Peripheral blood film.
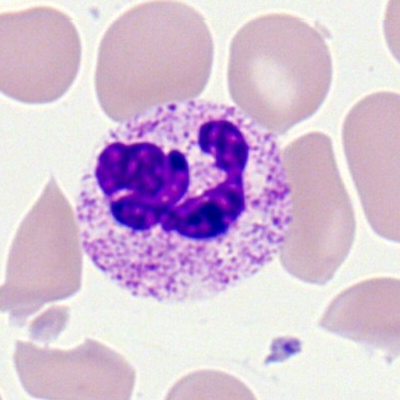Cell: neutrophil (segmented).